Bone marrow smear · brightfield, 40× oil-immersion objective.
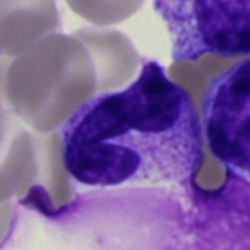 The cell shown is a band neutrophil.